Bone marrow aspirate smear: 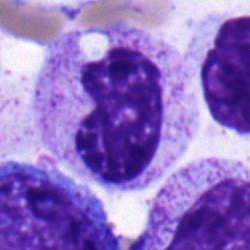Cell at the center identified as a metamyelocyte.